Bone marrow smear.
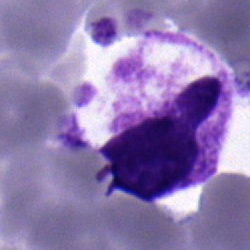Cell type = neutrophil (segmented).